Bone marrow aspirate smear. Brightfield, 40× oil-immersion objective.
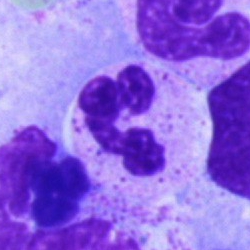 {"cell_type": "segmented neutrophil", "lineage": "myeloid"}